250×250 px. Bone marrow smear — 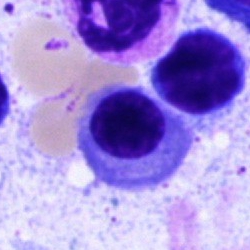 This is a nucleated red blood cell.